Brightfield microscopy, 40× oil immersion. Bone marrow smear — 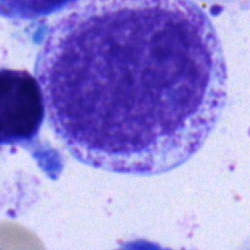

Cell type: myelocyte.